Bone marrow smear:
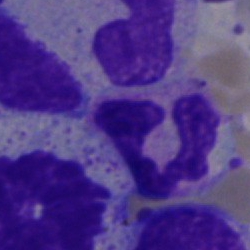 Morphological class = polymorphonuclear neutrophil.